Bone marrow smear — 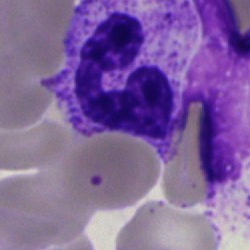

A neutrophil (segmented).